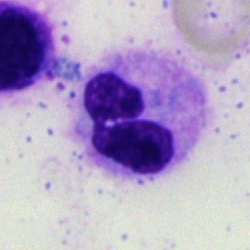
Cell at the center identified as a neutrophil (segmented).